Single-cell crop · Pappenheim-stained · bone marrow smear — 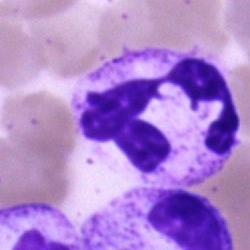Morphology → segmented neutrophil.